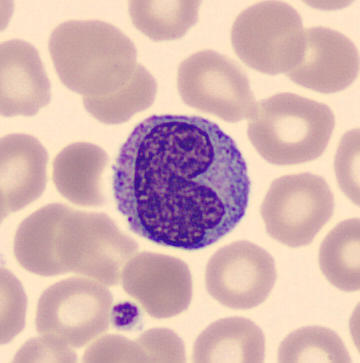 Preparation: Peripheral blood film.
{"cell_type": "monocyte", "lineage": "myeloid"}